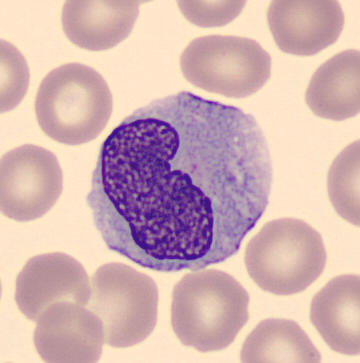 Acquisition: Peripheral blood film · MGG stain.

A monocyte.